Bone marrow smear — 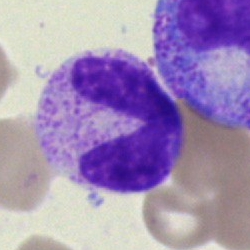 Q: Identify the cell.
A: A polymorphonuclear neutrophil.